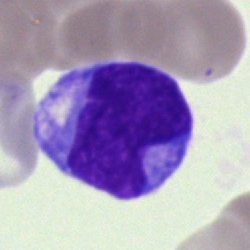 Cell type — monocyte.